Bone marrow aspirate smear
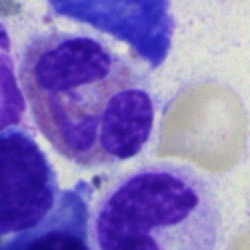 {"cell_type": "eosinophilic granulocyte", "lineage": "myeloid"}